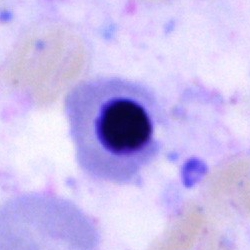Impression — erythroblast.